Bone marrow aspirate smear; brightfield microscopy, 40× oil immersion; image size 250×250
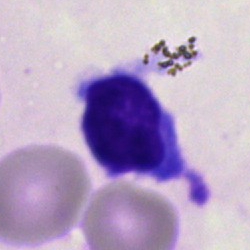Specimen: bone marrow smear.
Cell type: artefact.